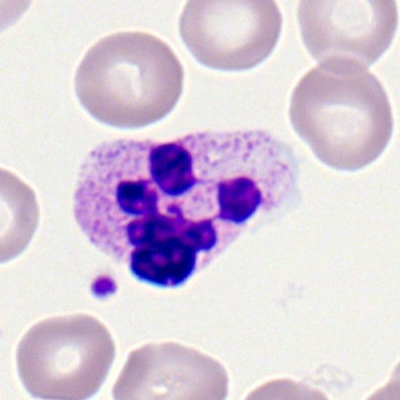Q: Identify the cell.
A: This is a polymorphonuclear neutrophil.